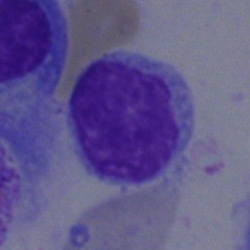Q: What is shown here?
A: Lymphocyte.